Bone marrow aspirate smear; 40× oil immersion
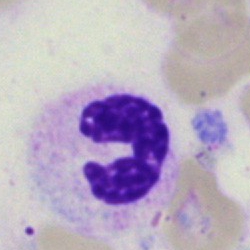

{"cell_type": "neutrophil (segmented)"}